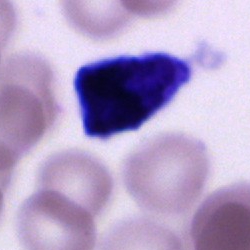
Specimen: bone marrow smear.
Morphological class: unidentifiable cell.